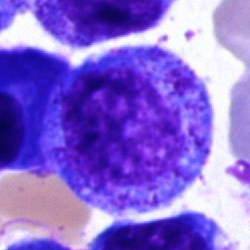A promyelocyte.